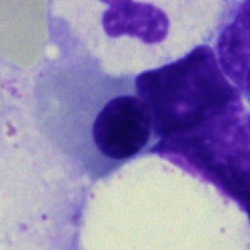{"cell_type": "normoblast", "lineage": "erythroid"}